Bone marrow aspirate smear: 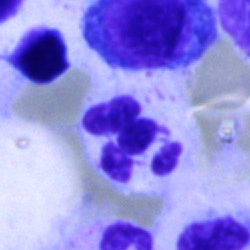 Morphology consistent with a neutrophil (segmented).